Bone marrow smear.
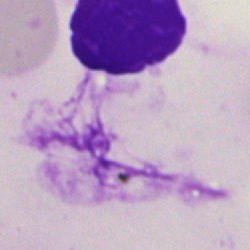Morphological class: artifact.